Cell of interest centered in the field. Peripheral blood film:
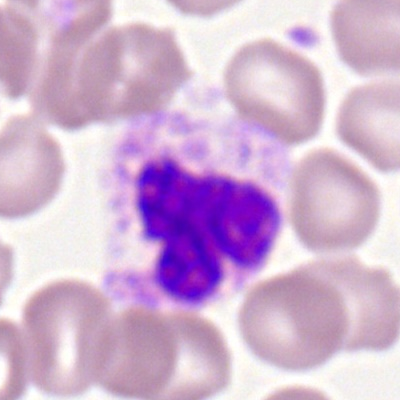 Cell type — polymorphonuclear neutrophil.